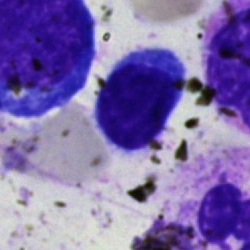

Specimen: bone marrow smear.
Classification: lymphocyte.